Bone marrow aspirate smear: 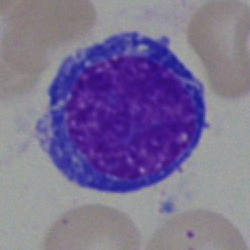

Specimen: bone marrow aspirate smear.
Cell: nucleated red cell.
Lineage: erythroid.